Bone marrow aspirate smear · 250×250: 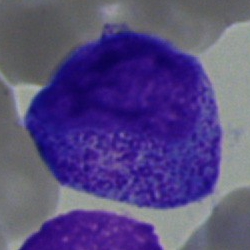
Specimen: bone marrow smear.
Cell: progranulocyte.
Lineage: myeloid.